Romanowsky stain; peripheral blood film.
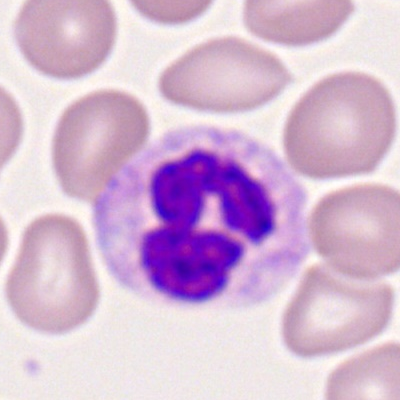
Cell at the center identified as a neutrophil (segmented).